Bone marrow aspirate smear.
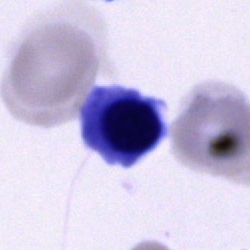Impression — erythroblast.